Bone marrow smear
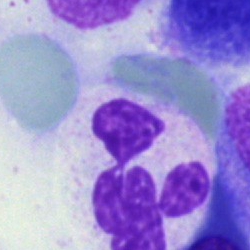Cell — neutrophil (segmented).